Bone marrow smear. Pappenheim-stained. Brightfield, 40× oil-immersion objective: 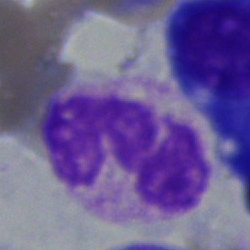
Polymorphonuclear neutrophil.